Bone marrow aspirate smear · single-cell crop:
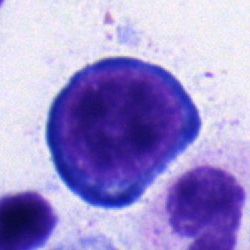Pronormoblast.